Bone marrow smear. Image size 250×250 — 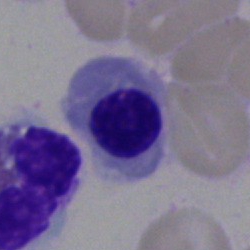
Morphological class — normoblast.